Bone marrow smear · May-Grünwald-Giemsa stain · single-cell crop
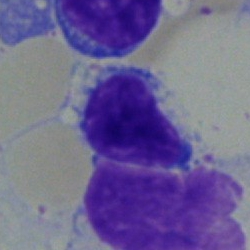 Q: What type of cell is this?
A: Lymphocyte.